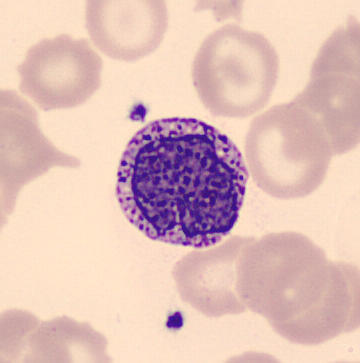

Q: What is this?
A: Basophilic granulocyte.

Preparation: 360×363 px. Peripheral blood film.